250×250 px; bone marrow smear: 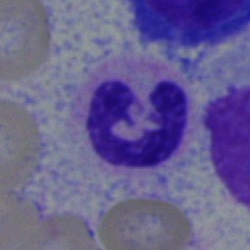
Showing a segmented neutrophil.